250×250 px · MGG-stained · bone marrow smear
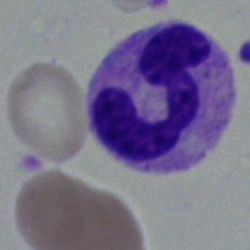{"cell_type": "neutrophil (segmented)", "lineage": "myeloid"}